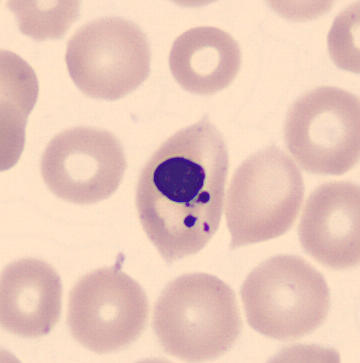

Cell: nucleated red blood cell.